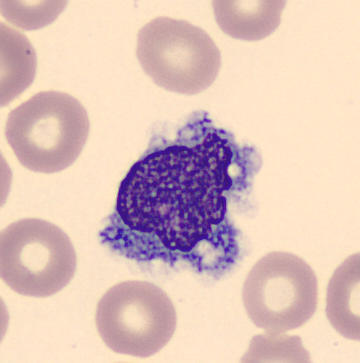

Q: Identify the cell.
A: Monocyte.